Bone marrow aspirate smear: 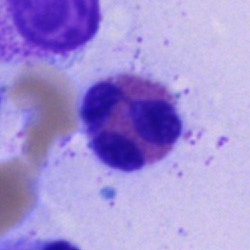 The classification is eosinophilic granulocyte.